250×250; bone marrow smear.
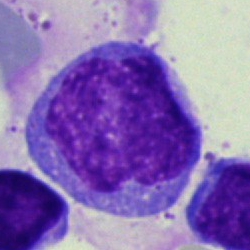

Q: What cell is this?
A: A monocyte.